Brightfield microscopy, 40× oil immersion. Bone marrow smear. MGG-stained
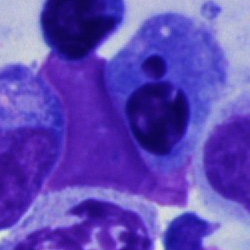
Classification — artefact.